Bone marrow smear; brightfield, 40× oil-immersion objective.
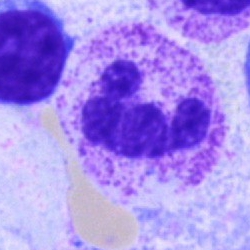
A neutrophil (segmented).